Bone marrow smear.
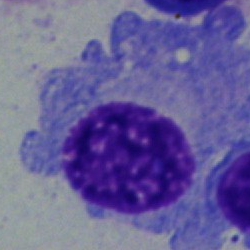Specimen: bone marrow aspirate smear.
Cell: plasmacyte.